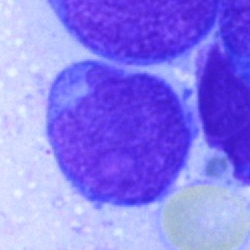

Impression — blast.